Bone marrow aspirate smear; 40× oil immersion; image size 250×250
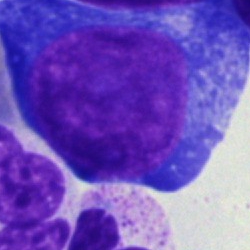 {"cell_type": "proerythroblast", "lineage": "erythroid"}